250×250 · bone marrow aspirate smear · 40× oil immersion.
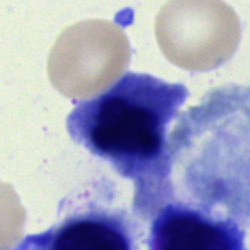
The morphological class is nucleated red blood cell.